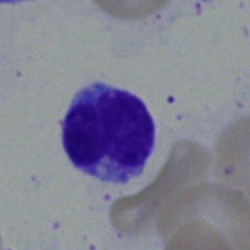

Morphological class: lymphocyte.